Bone marrow aspirate smear; image size 250×250; brightfield, 40× oil-immersion objective.
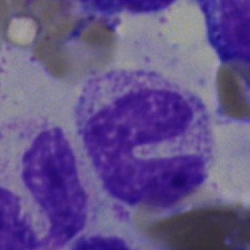 The cell type is segmented neutrophil.